Bone marrow smear; brightfield microscopy, 40× oil immersion.
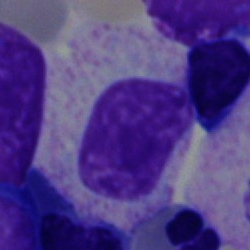

Specimen: bone marrow aspirate smear.
Classification: myelocyte.
Lineage: myeloid.